Peripheral blood smear:
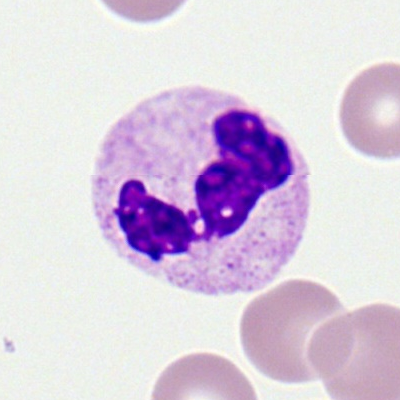
Cell at the center identified as a segmented neutrophil.